Bone marrow smear · 250×250: 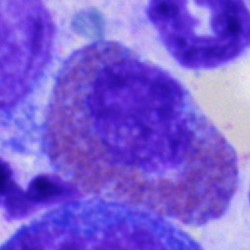{"cell_type": "eosinophil", "lineage": "myeloid"}